Image size 250×250; bone marrow smear — 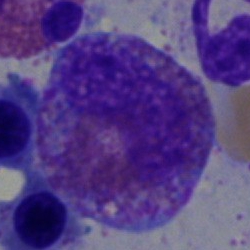 Q: What type of cell is this?
A: An eosinophil.